Bone marrow aspirate smear
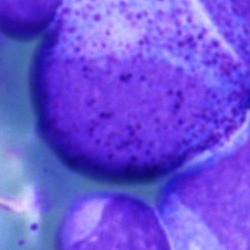 Q: Identify the cell.
A: A progranulocyte.